Cell of interest centered in the field · bone marrow aspirate smear · Pappenheim-stained — 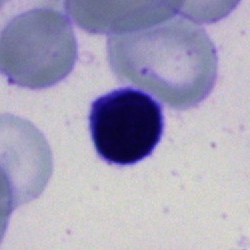Morphology → artefact.